May-Grünwald-Giemsa stain · bone marrow smear
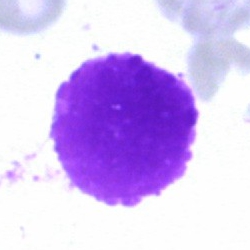 {"cell_type": "artefact"}